Bone marrow smear.
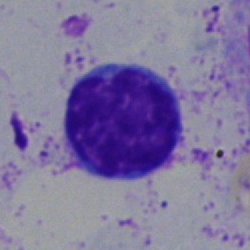

Impression — lymphocyte.